Bone marrow smear:
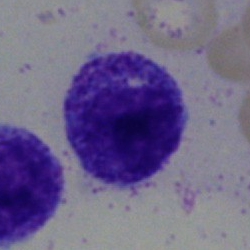A myelocyte.